Image size 250×250 · bone marrow smear: 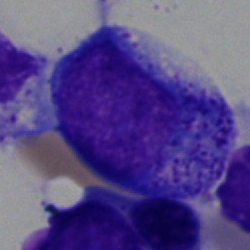 This is a progranulocyte.